Bone marrow aspirate smear — 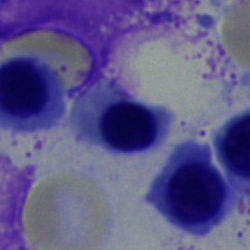
Showing a nucleated red cell.